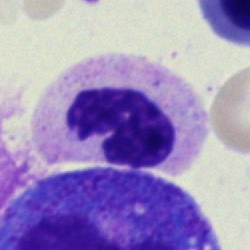 Cell type = stab cell.